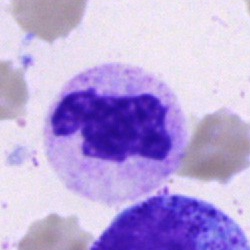

Bone marrow aspirate smear, cell at the center — neutrophil (segmented).